Bone marrow aspirate smear: 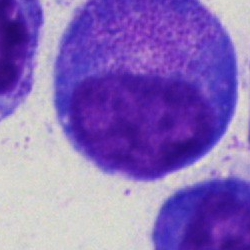 The morphological class is promyelocyte.